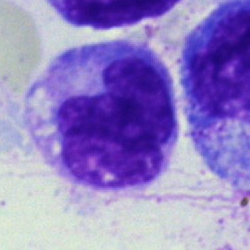
Q: What is shown here?
A: It is a monocyte.